Bone marrow aspirate smear — 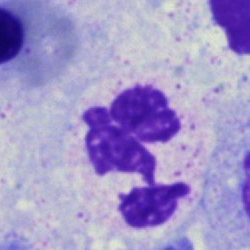Cell type = polymorphonuclear neutrophil.